Bone marrow smear
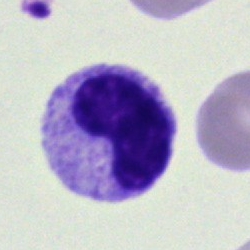
Classification: stab cell.